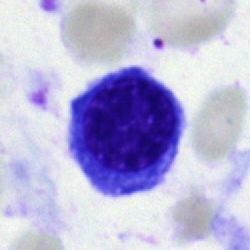
Specimen: bone marrow aspirate smear.
Cell: nucleated red blood cell.
Lineage: erythroid.